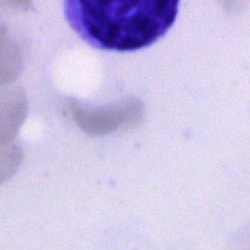
Q: What is the morphological classification of this cell?
A: It is an unidentifiable cell.